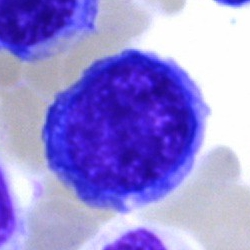
Single-cell crop from a bone marrow smear: erythroblast.